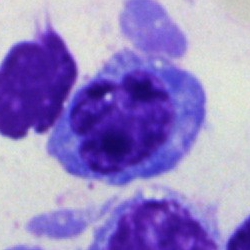
A plasmacyte on a bone marrow smear.